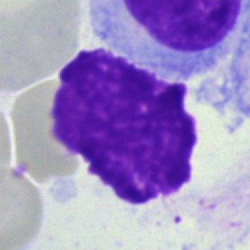

An artifact.